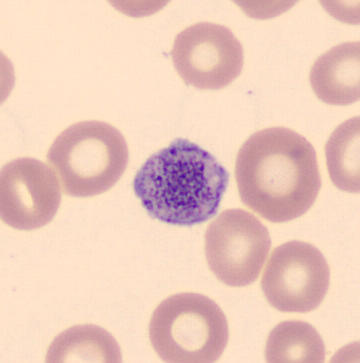
Acquisition: Image size 360×363 · peripheral blood smear · MGG-stained.

Morphological class — platelet.